Bone marrow smear. Brightfield, 40× oil-immersion objective: 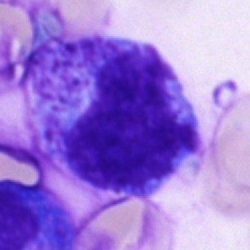 Showing an unidentifiable cell.